Bone marrow smear; field centered on one cell — 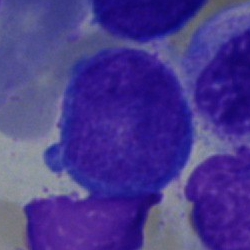

Q: What cell is this?
A: Blast cell.